Bone marrow smear. Field centered on one cell: 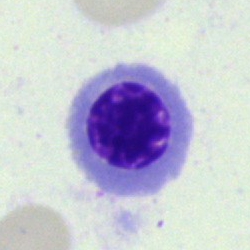
A normoblast.